Image size 250×250. Bone marrow aspirate smear — 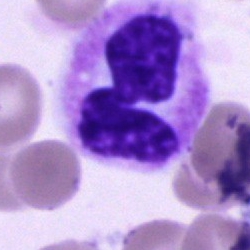 Q: What type of cell is this?
A: It is a neutrophil (segmented).